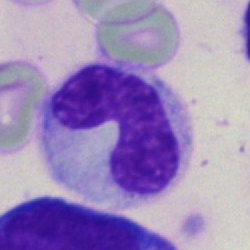 Bone marrow aspirate smear, cell at the center — band neutrophil.